Bone marrow aspirate smear: 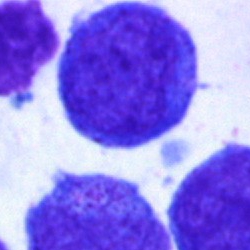The cell is blast cell.